Bone marrow smear
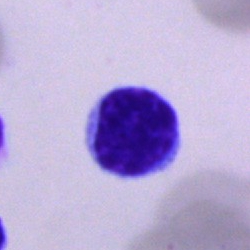
A lymphocyte.